Peripheral blood film — 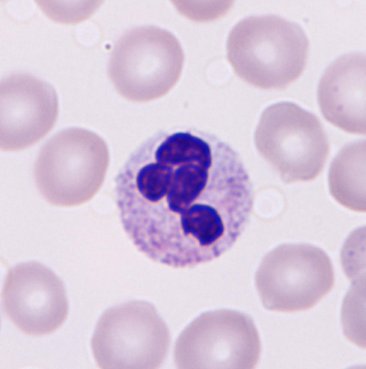Cell type: neutrophil.